Bone marrow smear.
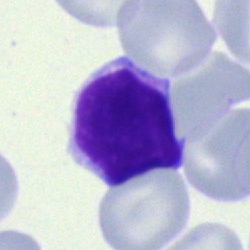
This is a lymphocyte.